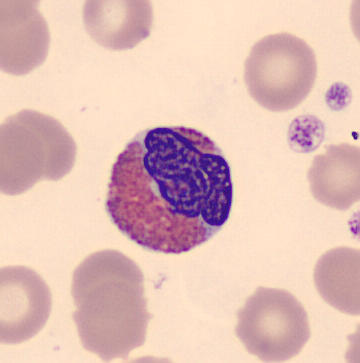
Morphology — eosinophilic granulocyte.